Peripheral blood smear
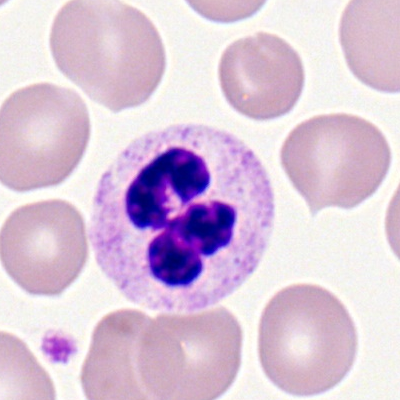Cell — polymorphonuclear neutrophil.